Bone marrow smear
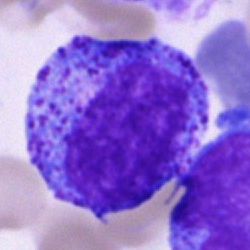Impression → promyelocyte.